Bone marrow smear — 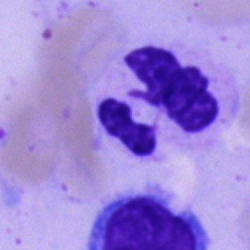Polymorphonuclear neutrophil.